Bone marrow aspirate smear: 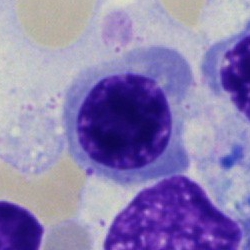
Normoblast.